May-Grünwald-Giemsa/Pappenheim stain; brightfield, 40× oil-immersion objective; bone marrow smear: 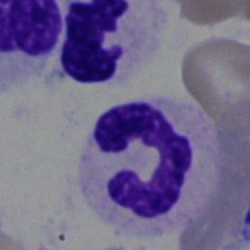
Specimen: bone marrow aspirate smear.
Morphological class: neutrophil (segmented).
Lineage: myeloid.